Pappenheim-stained · bone marrow smear
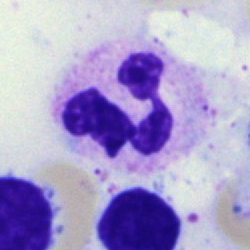

Specimen: bone marrow smear.
Cell: segmented neutrophil.
Lineage: myeloid.